Bone marrow aspirate smear: 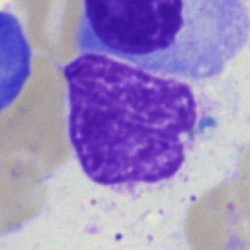 Impression — artifact.